Bone marrow aspirate smear · May-Grünwald-Giemsa stain: 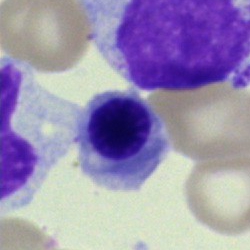

Impression — normoblast.